Bone marrow smear; MGG-stained; field centered on one cell: 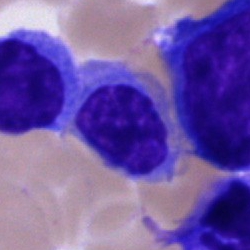This is a blast.